Bone marrow smear
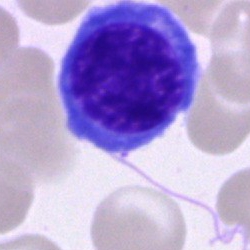
Morphology consistent with a nucleated red cell.